May-Grünwald-Giemsa/Pappenheim stain; bone marrow smear; brightfield, 40× oil-immersion objective: 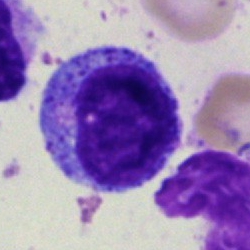
Specimen: bone marrow aspirate smear.
Cell type: myelocyte.
Lineage: myeloid.